Image size 250×250; bone marrow smear; brightfield microscopy, 40× oil immersion: 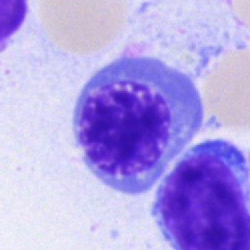
This is a nucleated red blood cell.